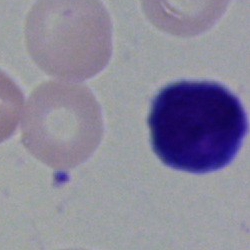 Q: Which cell type is shown here?
A: This is a lymphocyte.